40× oil immersion; bone marrow aspirate smear; 250×250 — 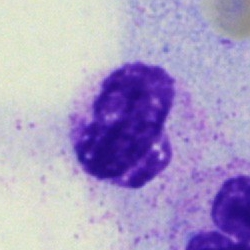
The cell type is segmented neutrophil.